Bone marrow aspirate smear
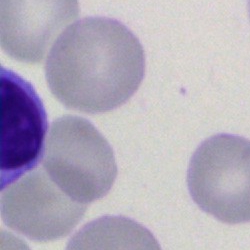 {"cell_type": "artefact"}